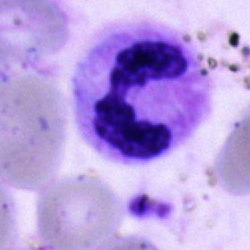

{"cell_type": "segmented neutrophil"}